Bone marrow smear: 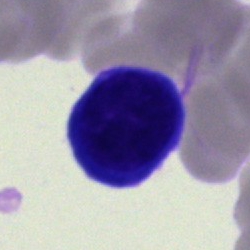 Q: Identify the cell.
A: It is a lymphocyte.